Bone marrow aspirate smear — 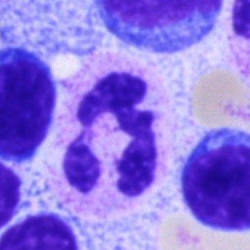Cell — segmented neutrophil.